Bone marrow aspirate smear
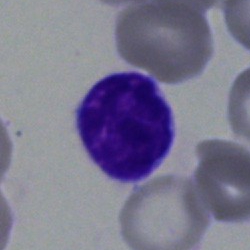

Showing a lymphocyte.